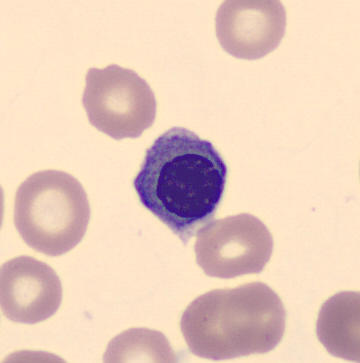 Morphology — nucleated red blood cell.